Pappenheim-stained; 250×250 px; bone marrow smear
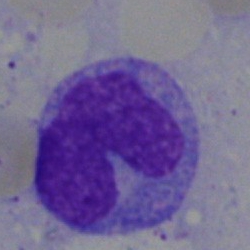This is a monocyte.